Bone marrow smear:
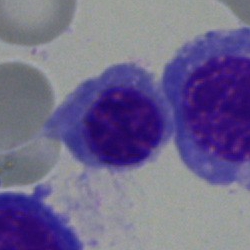

Erythroblast.